Bone marrow aspirate smear. Brightfield, 40× oil-immersion objective
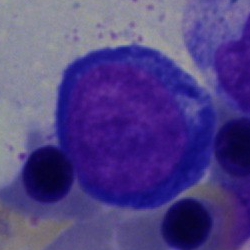{"cell_type": "proerythroblast"}